Bone marrow smear
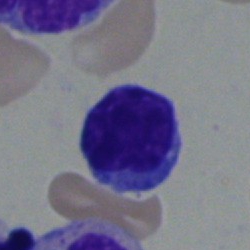

The classification is lymphocyte.